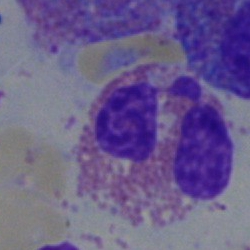 Cell type — eosinophil.